Bone marrow aspirate smear
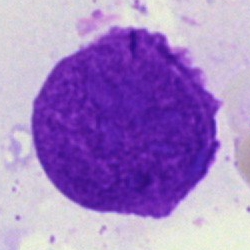 The morphological class is artefact.